Bone marrow aspirate smear — 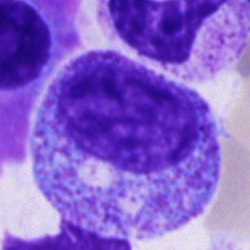 Cell — promyelocyte.